Bone marrow smear:
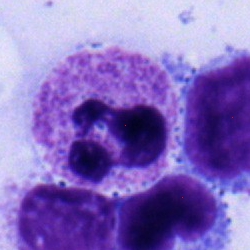 Cell at the center identified as a segmented neutrophil.